250×250. Bone marrow aspirate smear. Brightfield microscopy, 40× oil immersion
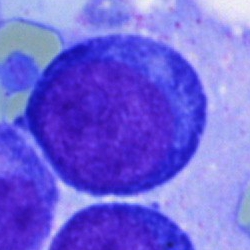Q: What is shown here?
A: A pronormoblast.